Bone marrow aspirate smear:
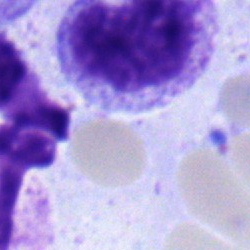 Q: Which cell type is shown here?
A: This is a metamyelocyte.